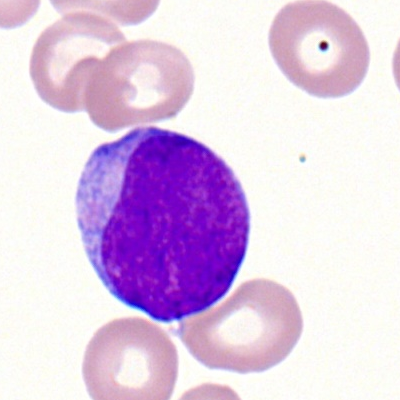Showing a myeloblast.